Bone marrow aspirate smear
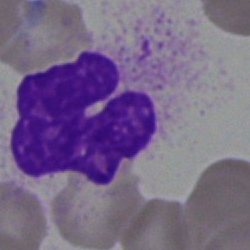Cell type: artifact.